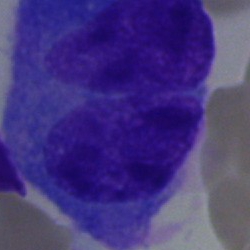

Showing a plasma cell.